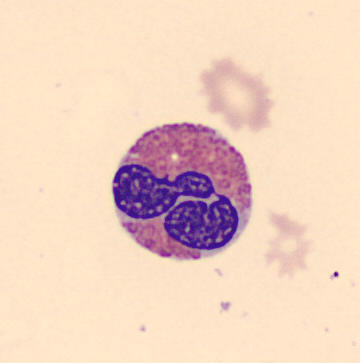 An eosinophilic granulocyte.
Preparation: Peripheral blood smear.